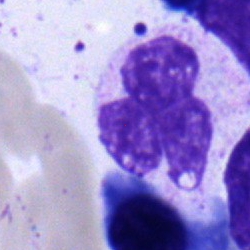 Bone marrow smear showing a segmented neutrophil.